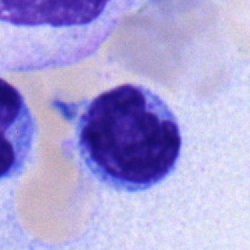 Cell type — lymphocyte.